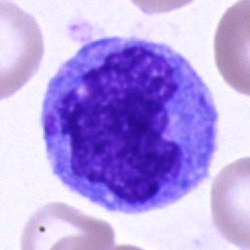
A monocyte on a bone marrow smear.